Bone marrow smear: 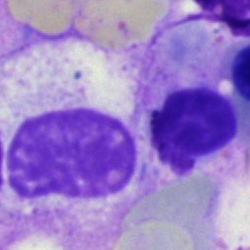
{"cell_type": "stab cell", "lineage": "myeloid"}